Field centered on one cell. Bone marrow smear:
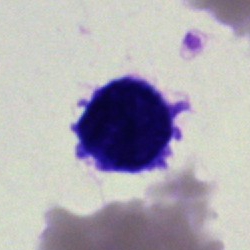 Q: What is shown here?
A: This is an artifact.